250×250 · bone marrow smear:
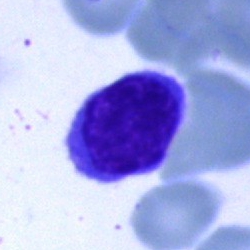A lymphocyte.